Bone marrow smear: 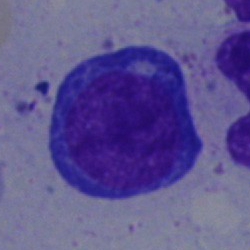A nucleated red blood cell.